May-Grünwald-Giemsa stain. Bone marrow smear. Single-cell crop.
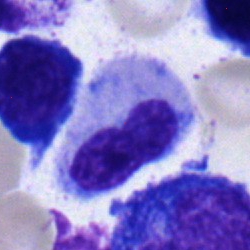 Cell: metamyelocyte.